Bone marrow aspirate smear — 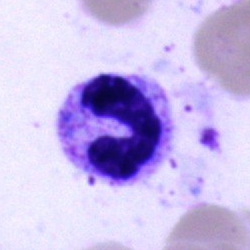
This is a band neutrophil.